Bone marrow aspirate smear. 250×250
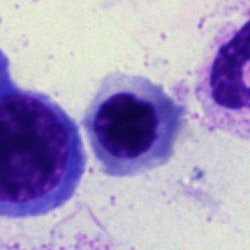

Morphology → nucleated red blood cell.